Bone marrow aspirate smear — 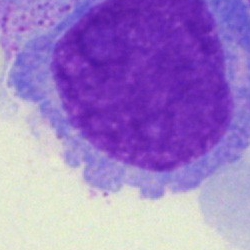This is a blast cell.